Bone marrow aspirate smear; cropped around one cell
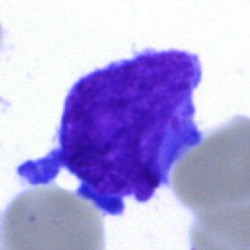 A blast.